Bone marrow aspirate smear.
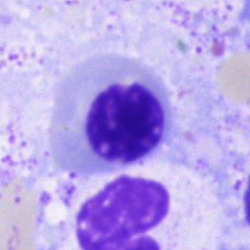
Morphological class = nucleated red cell.